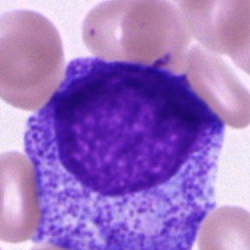 The cell shown is a progranulocyte.